Pappenheim-stained; bone marrow smear.
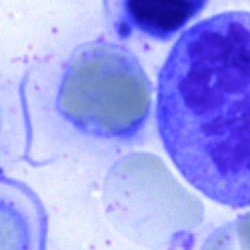
Morphological class — unidentifiable cell.